Bone marrow smear. MGG-stained
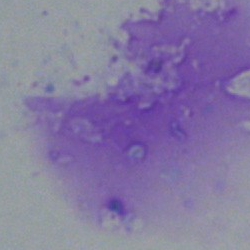 An artifact.